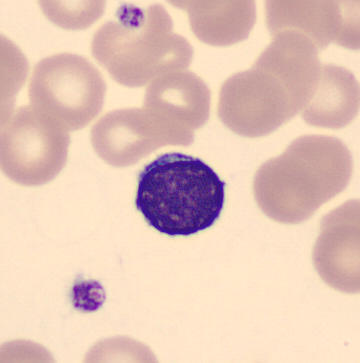
Preparation: Peripheral blood film. The morphological class is lymphocyte.